Bone marrow aspirate smear: 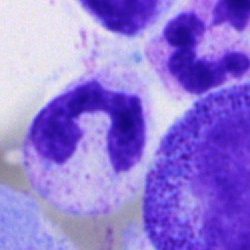

Cell type — polymorphonuclear neutrophil.